Bone marrow aspirate smear · Pappenheim-stained — 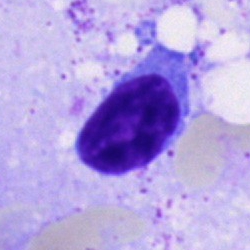 Lymphocyte.